Bone marrow aspirate smear:
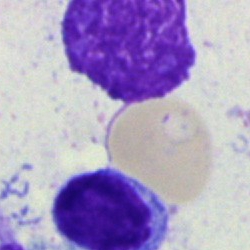Q: Identify the cell.
A: This is a lymphocyte.